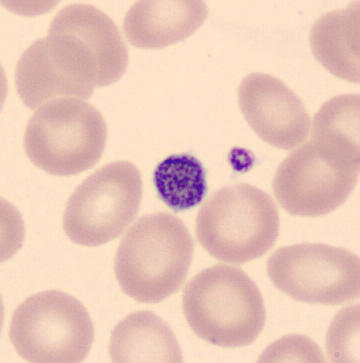 Acquisition: Peripheral blood film; CellaVision DM96; MGG-stained. Classification = platelet.